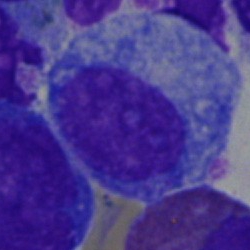Cell: progranulocyte.